Bone marrow aspirate smear — 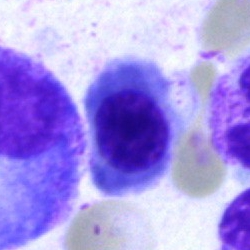
This is a normoblast.